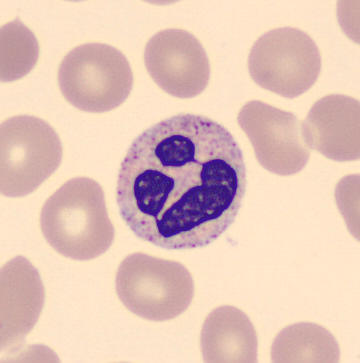Polymorphonuclear neutrophil.

Peripheral blood smear. 360×363. Field centered on one cell.